May-Grünwald-Giemsa stain · bone marrow smear · cell of interest centered in the field:
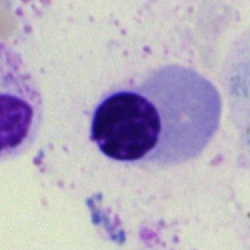 Impression → nucleated red cell.